Bone marrow smear · MGG-stained — 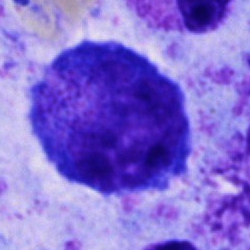 Q: What type of cell is this?
A: This is a promyelocyte.